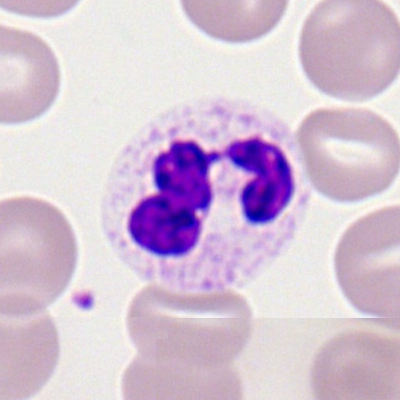

Specimen: peripheral blood film.
Morphological class: segmented neutrophil.